Bone marrow smear.
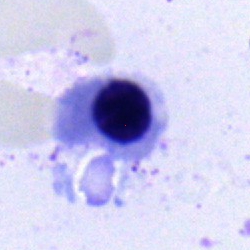
Cell at the center identified as a normoblast.